Bone marrow smear — 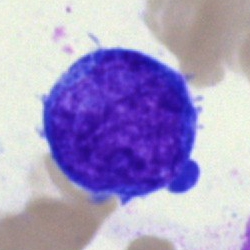Cell type = lymphocyte (immature).